Bone marrow aspirate smear; field centered on one cell:
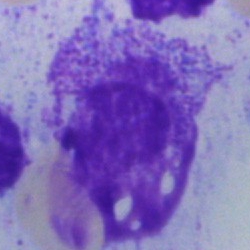

Morphological class = artifact.